MGG-stained · bone marrow aspirate smear.
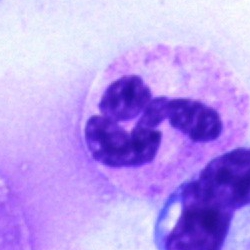Specimen: bone marrow smear.
Morphological class: polymorphonuclear neutrophil.